Brightfield, 40× oil-immersion objective. Bone marrow aspirate smear:
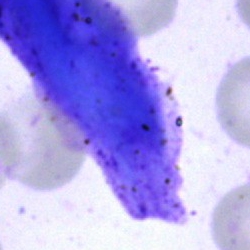

The cell shown is an artifact.